Pappenheim-stained; bone marrow aspirate smear — 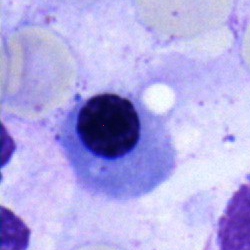 A normoblast.